Bone marrow aspirate smear:
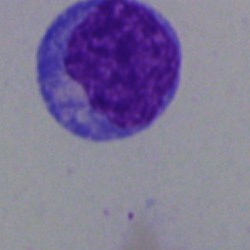
Cell type = blast.